Bone marrow smear — 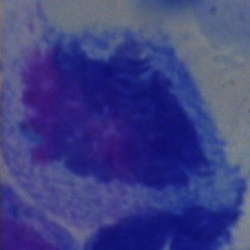 Artefact.